40× objective, oil immersion · bone marrow smear.
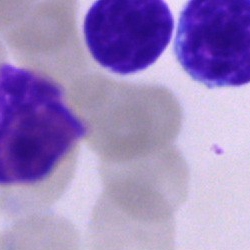 Classification: lymphocyte.